Bone marrow smear
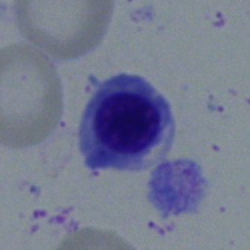
Q: What is shown here?
A: This is a nucleated red blood cell.